Bone marrow aspirate smear; cropped around one cell; 250 by 250 pixels
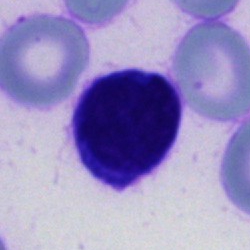Showing an unidentifiable cell.